Peripheral blood smear
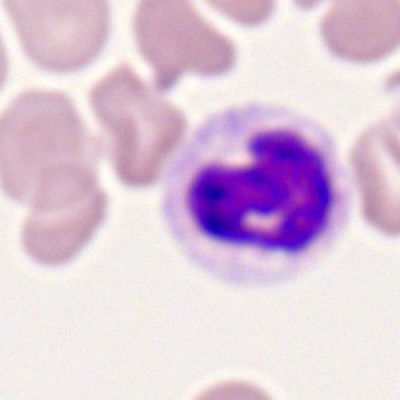

Cell: neutrophil (segmented).